Bone marrow aspirate smear.
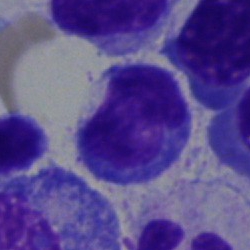

Cell: lymphocyte.